Bone marrow aspirate smear: 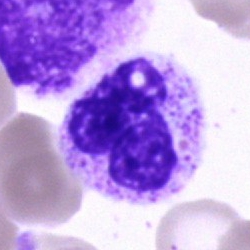 Morphology consistent with a polymorphonuclear neutrophil.